May-Grünwald-Giemsa/Pappenheim stain. Bone marrow smear
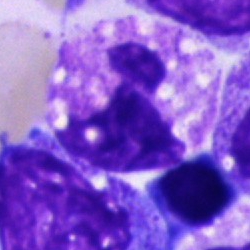 The cell shown is a polymorphonuclear neutrophil.